Single-cell crop · peripheral blood smear · 100× oil immersion, 14.14 px/µm:
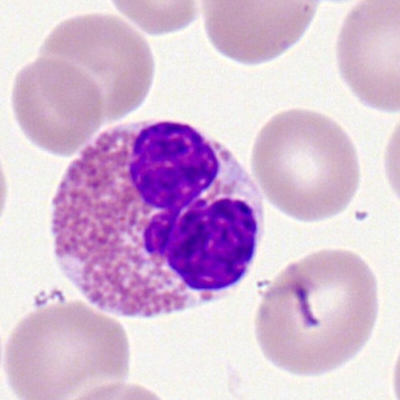

{"cell_type": "eosinophil"}